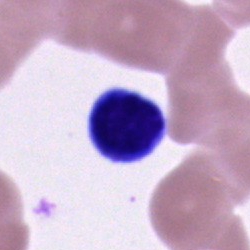

This is a lymphocyte.